Peripheral blood film — 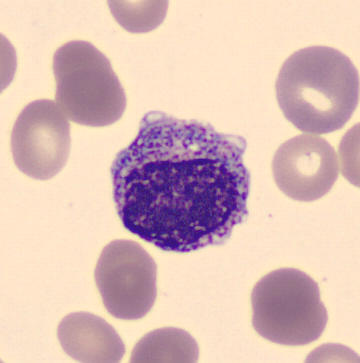
Q: What is shown here?
A: Myelocyte.